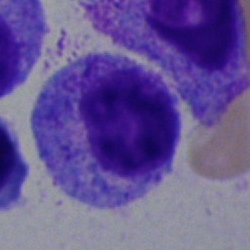

Specimen: bone marrow smear.
Cell: myelocyte.
Lineage: myeloid.